40× objective, oil immersion. Bone marrow aspirate smear. Image size 250×250 — 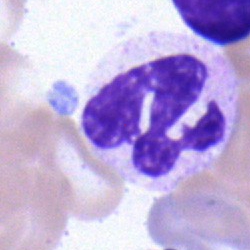

Cell at the center identified as a segmented neutrophil.